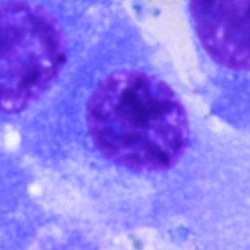

Bone marrow smear showing a plasma cell.